Bone marrow smear · 250 by 250 pixels:
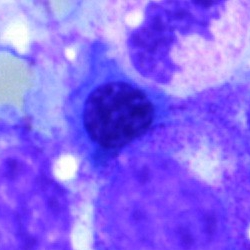
Specimen: bone marrow aspirate smear.
Morphological class: nucleated red cell.